Bone marrow aspirate smear · May-Grünwald-Giemsa/Pappenheim stain: 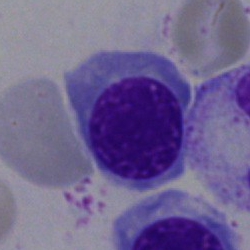 This is a nucleated red cell.